Bone marrow smear; 250×250 px
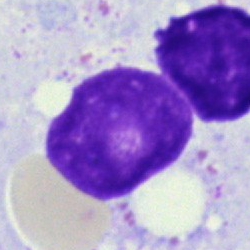 Cell type — artefact.